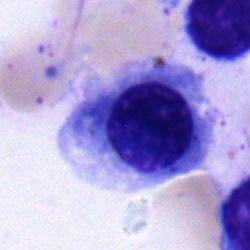
{"cell_type": "nucleated red blood cell", "lineage": "erythroid"}